Bone marrow smear:
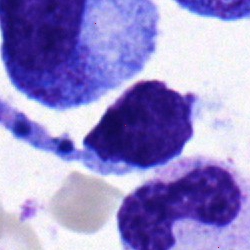

A lymphocyte.